40× oil immersion; bone marrow smear — 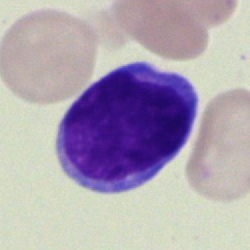

Impression — lymphocyte.